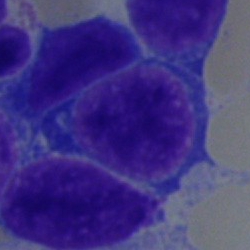

Q: Identify the cell.
A: Proerythroblast.